Bone marrow aspirate smear.
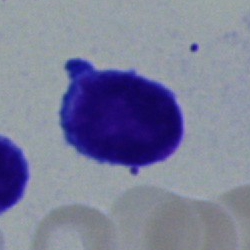
Q: Identify the cell.
A: This is a lymphocyte.